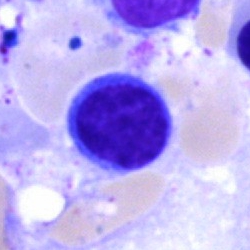Showing a lymphocyte.